Bone marrow smear; May-Grünwald-Giemsa stain.
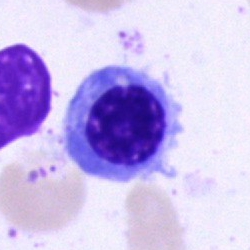 The cell type is normoblast.